40× objective, oil immersion · bone marrow aspirate smear:
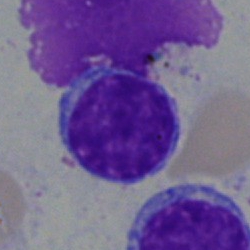

Specimen: bone marrow smear.
Classification: lymphocyte.
Lineage: lymphoid.